Single-cell crop; bone marrow aspirate smear
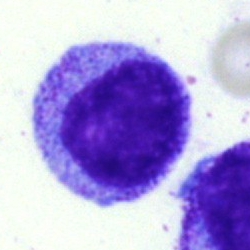

Impression — myelocyte.